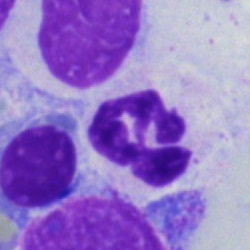Cell type: neutrophil (segmented).